Bone marrow smear: 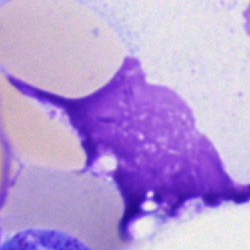

Artifact.